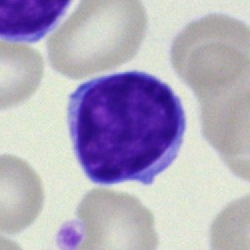
Cell at the center identified as a lymphocyte.